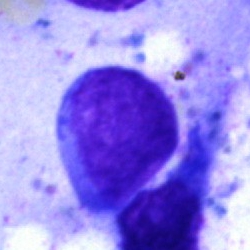
The cell type is lymphocyte.